Bone marrow aspirate smear
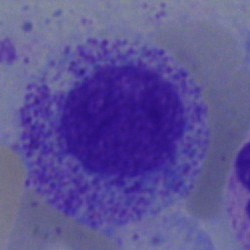
This is a myelocyte.